Cell of interest centered in the field; bone marrow smear — 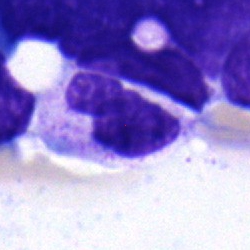

Band neutrophil.